Bone marrow aspirate smear; image size 250×250.
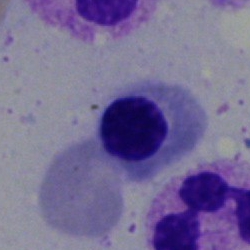Q: What is shown here?
A: Erythroblast.